Image size 250×250; bone marrow aspirate smear: 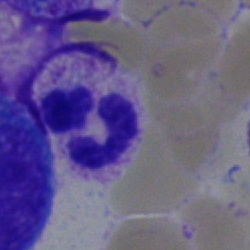 A polymorphonuclear neutrophil.